Field centered on one cell · bone marrow aspirate smear: 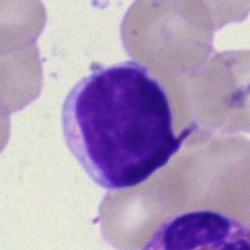 Cell — lymphocyte.